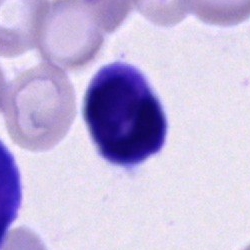Cell: unidentifiable cell.